Bone marrow smear; field centered on one cell
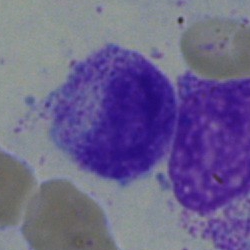 A metamyelocyte.